Bone marrow aspirate smear: 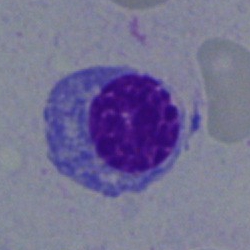

Showing a nucleated red cell.